Peripheral blood smear:
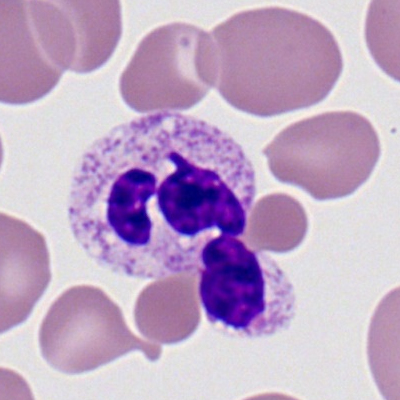 Showing a neutrophil (segmented).